Bone marrow aspirate smear; brightfield, 40× oil-immersion objective.
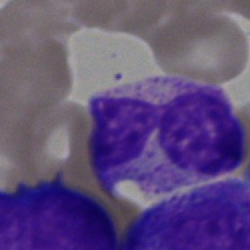
Polymorphonuclear neutrophil.